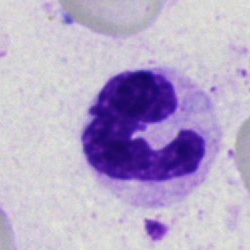Specimen: bone marrow aspirate smear.
Cell: polymorphonuclear neutrophil.
Lineage: myeloid.